Bone marrow smear:
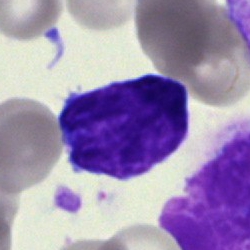 Specimen: bone marrow smear.
Classification: blast.